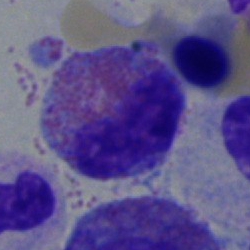An eosinophil.